Bone marrow smear
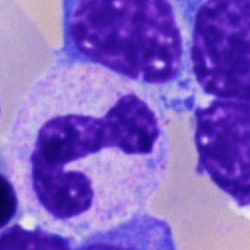Impression — neutrophil (segmented).